Bone marrow aspirate smear:
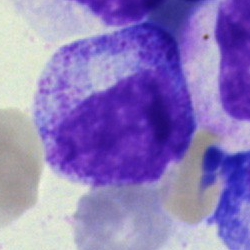 Showing a myelocyte.